Bone marrow smear — 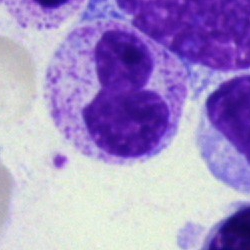Cell: neutrophil (segmented).